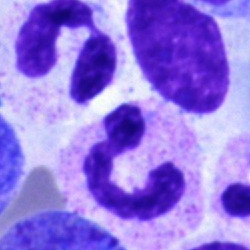
Specimen: bone marrow smear.
Cell type: neutrophil (segmented).